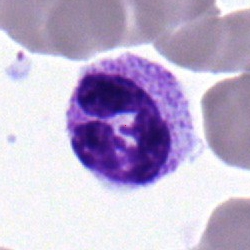 Cell type — segmented neutrophil.